Bone marrow smear · 250×250 · May-Grünwald-Giemsa stain
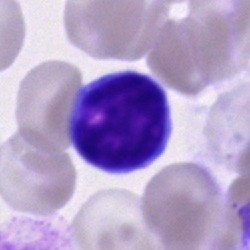Morphology — lymphocyte.